Bone marrow aspirate smear.
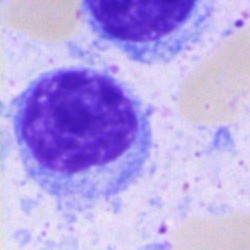 {"cell_type": "lymphocyte"}